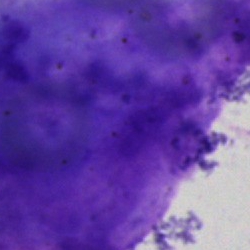 Single-cell crop from a bone marrow smear: artifact.